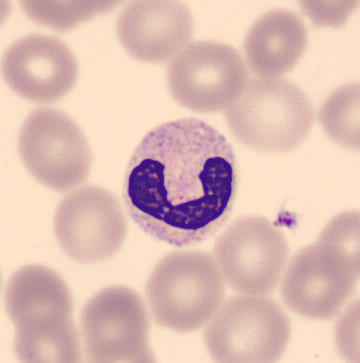
Peripheral blood film · 360 by 363 pixels · May-Grünwald-Giemsa-stained.

The morphological class is band neutrophil.